Bone marrow aspirate smear.
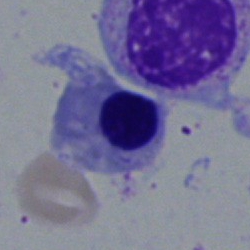

The classification is nucleated red cell.